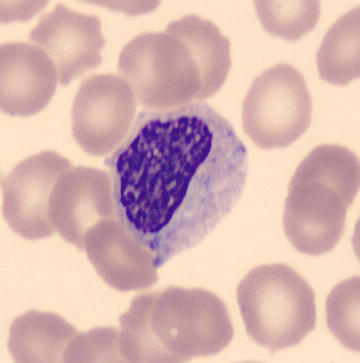

Specimen: peripheral blood smear.
Morphological class: metamyelocyte.
Lineage: myeloid.